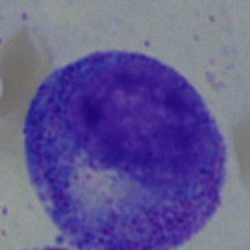

{"cell_type": "promyelocyte"}